Bone marrow aspirate smear — 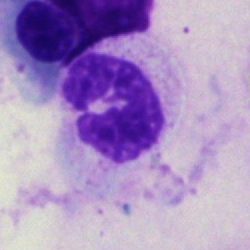Cell = polymorphonuclear neutrophil.